Bone marrow aspirate smear. Brightfield, 40× oil-immersion objective
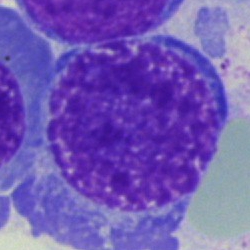 The classification is nucleated red blood cell.